Peripheral blood smear.
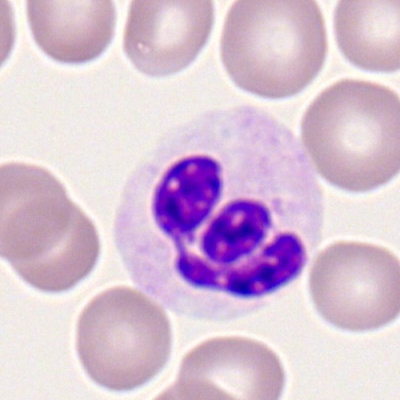 Morphology consistent with a polymorphonuclear neutrophil.